Bone marrow aspirate smear: 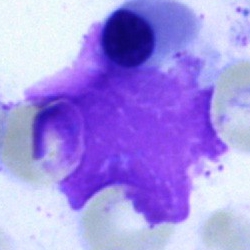 The cell is artifact.